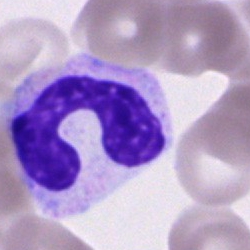Bone marrow aspirate smear, cell at the center — stab cell.